Cell of interest centered in the field. Bone marrow smear. Brightfield, 40× oil-immersion objective.
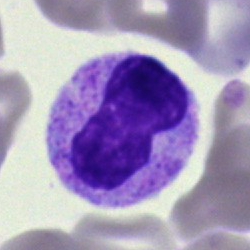
Cell at the center identified as a band-form neutrophil.